250 by 250 pixels. May-Grünwald-Giemsa stain. Bone marrow smear — 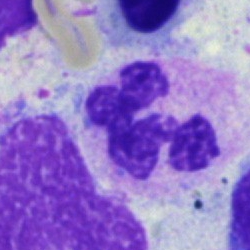

Q: What is shown here?
A: It is a polymorphonuclear neutrophil.